Bone marrow smear: 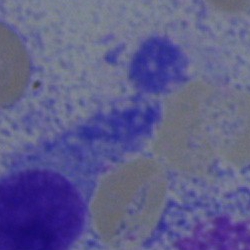
Q: What is shown here?
A: It is a plasma cell.